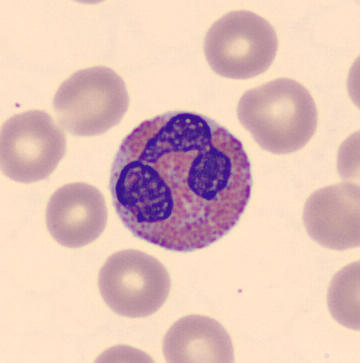
Acquisition: Peripheral blood smear.

Eosinophilic granulocyte.